Bone marrow aspirate smear.
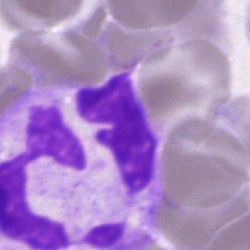 Specimen: bone marrow aspirate smear.
Cell: polymorphonuclear neutrophil.
Lineage: myeloid.